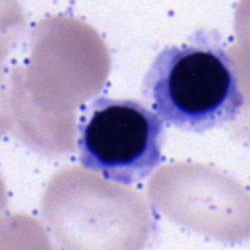

Cell — erythroblast.